Bone marrow aspirate smear: 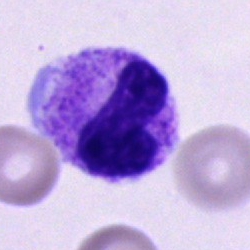Morphology — neutrophil (band).